Cropped around one cell; bone marrow aspirate smear: 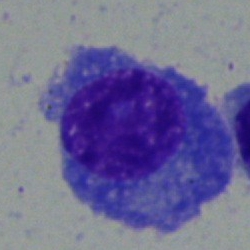
Morphology consistent with a plasmacyte.